Bone marrow smear.
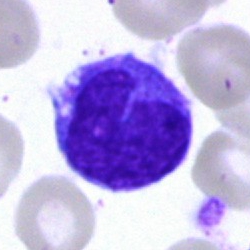Cell = monocyte.